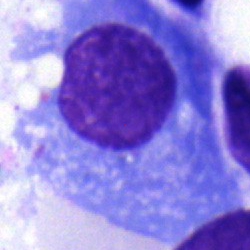Q: What is the morphological classification of this cell?
A: This is a plasma cell.